Bone marrow smear: 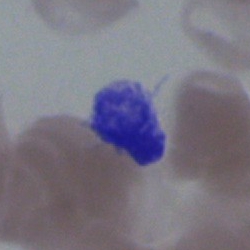

An artifact.